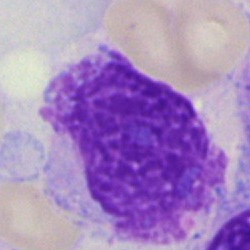

Classification: artefact.